Bone marrow smear.
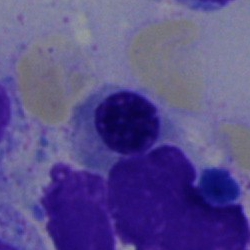
Q: What is shown here?
A: An erythroblast.